Bone marrow smear — 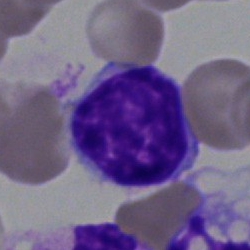The cell type is lymphocyte.